Bone marrow aspirate smear
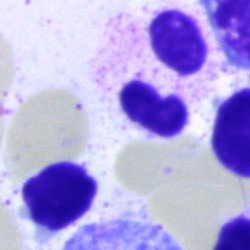 Showing a segmented neutrophil.